Bone marrow aspirate smear.
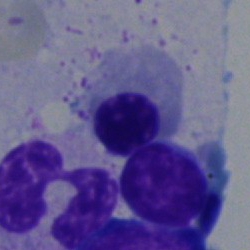Q: What is shown here?
A: This is a nucleated red cell.